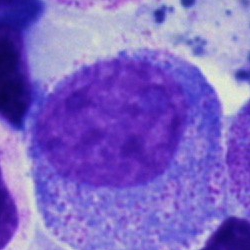 Q: Which cell type is shown here?
A: Promyelocyte.